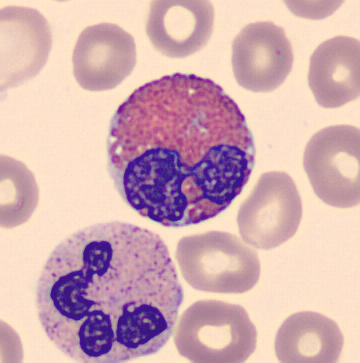{"cell_type": "eosinophil"}